Bone marrow aspirate smear; 250×250 px
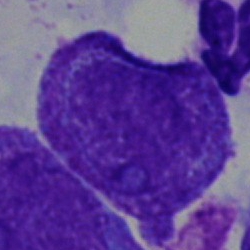
This is a progranulocyte.